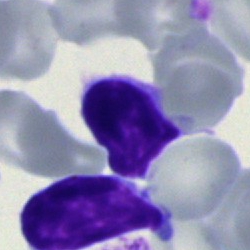Cell at the center identified as a lymphocyte.